Bone marrow aspirate smear: 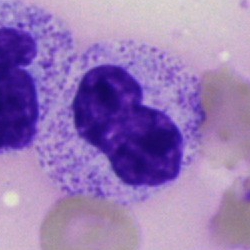

Q: What type of cell is this?
A: Metamyelocyte.